Image size 250×250; bone marrow aspirate smear:
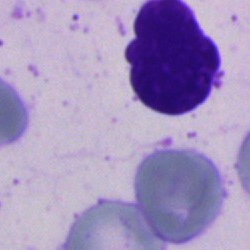

Q: What is shown here?
A: It is an artefact.